Single-cell crop; bone marrow aspirate smear.
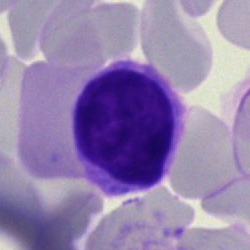A lymphocyte.